40× objective, oil immersion · image size 250×250 · bone marrow aspirate smear: 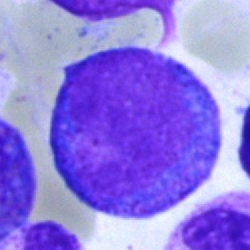 Morphological class: promyelocyte.